Bone marrow smear; image size 250×250 — 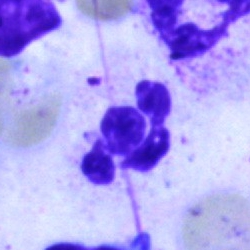 Showing a polymorphonuclear neutrophil.